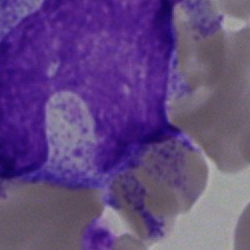 Cell: artefact.